Bone marrow smear: 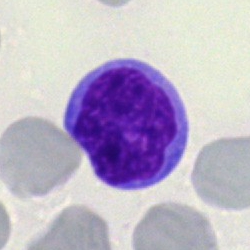 {"cell_type": "lymphocyte", "lineage": "lymphoid"}